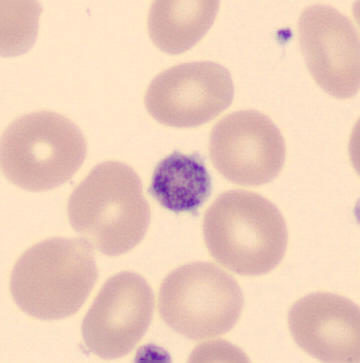 Image: MGG stain · peripheral blood smear.
This is a platelet (thrombocyte).